Peripheral blood film:
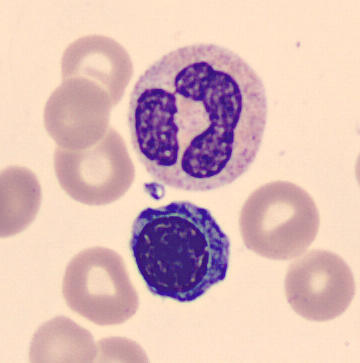 The classification is nucleated red blood cell.